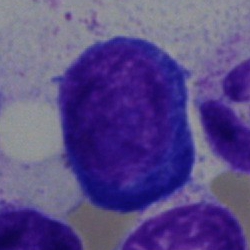
Specimen: bone marrow aspirate smear.
Cell type: nucleated red blood cell.